Bone marrow aspirate smear. Brightfield microscopy, 40× oil immersion
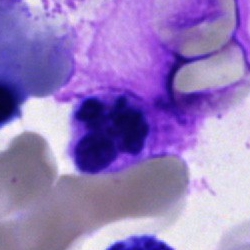

Q: What is shown here?
A: It is an artefact.